Bone marrow smear · 250×250.
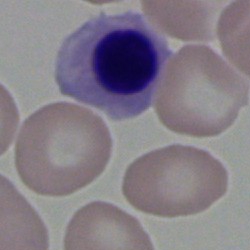 Morphology consistent with a nucleated red blood cell.